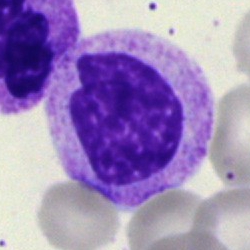
Morphology → myelocyte.